Bone marrow smear.
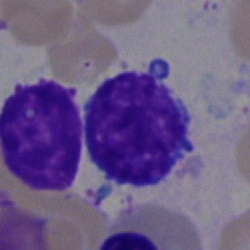The classification is lymphocyte.